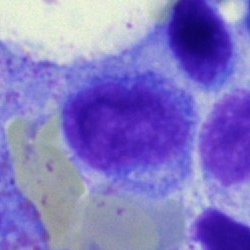
Morphology consistent with a monocyte.